Brightfield, 40× oil-immersion objective. Bone marrow aspirate smear
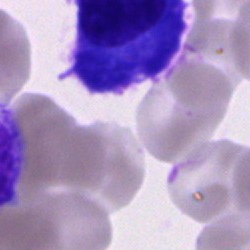

Morphology consistent with a plasma cell.